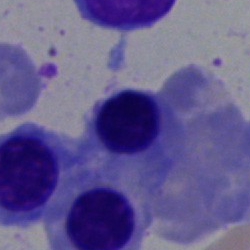
Q: What is the morphological classification of this cell?
A: This is an erythroblast.